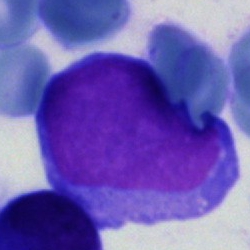 Bone marrow smear showing a blast.